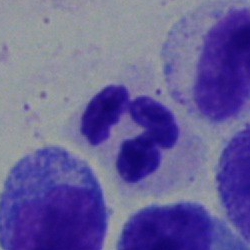
This is a segmented neutrophil.